Bone marrow aspirate smear. 40× objective, oil immersion — 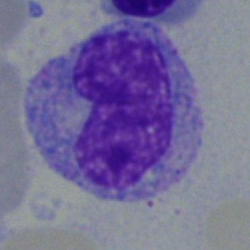Impression — monocyte.